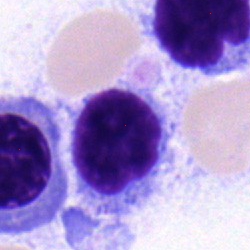 Specimen: bone marrow aspirate smear.
Cell: lymphocyte.